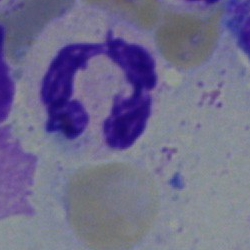
Specimen: bone marrow aspirate smear.
Cell type: segmented neutrophil.
Lineage: myeloid.